250×250 px; bone marrow aspirate smear; MGG-stained:
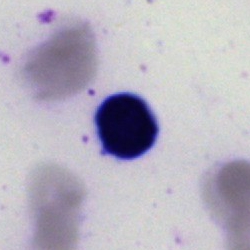 Morphology → artifact.